Field centered on one cell; bone marrow aspirate smear: 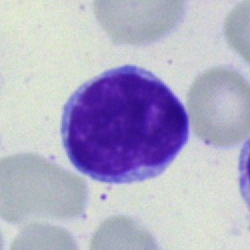
Q: What type of cell is this?
A: Lymphocyte.